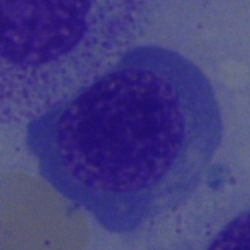Cell: normoblast.